Bone marrow smear — 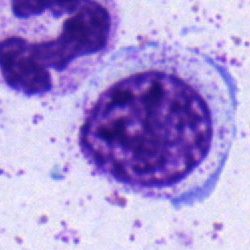 Morphology consistent with a myelocyte.